Bone marrow smear — 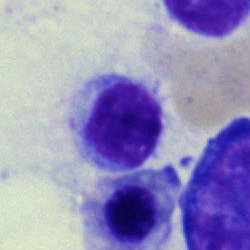
Classification = lymphocyte.